Bone marrow aspirate smear · MGG-stained.
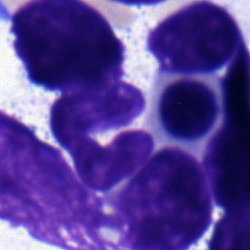

Q: What type of cell is this?
A: This is a stab cell.